Bone marrow smear. May-Grünwald-Giemsa stain. Brightfield microscopy, 40× oil immersion — 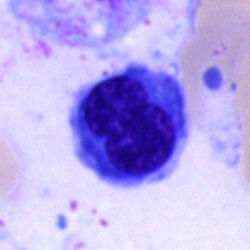 The morphological class is normoblast.